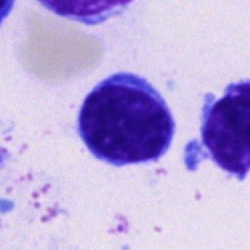Cell at the center identified as a lymphocyte.